Cropped around one cell. Bone marrow aspirate smear: 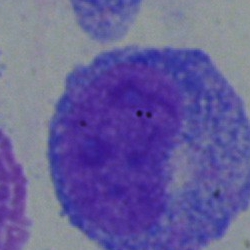A progranulocyte.